Bone marrow smear · 250 by 250 pixels — 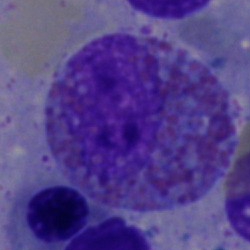 Specimen: bone marrow aspirate smear.
Morphological class: eosinophil.
Lineage: myeloid.